Brightfield microscopy, 40× oil immersion; bone marrow aspirate smear:
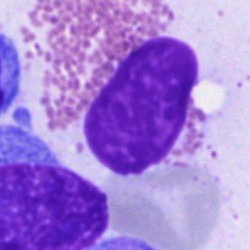 The morphological class is eosinophilic granulocyte.